Bone marrow smear — 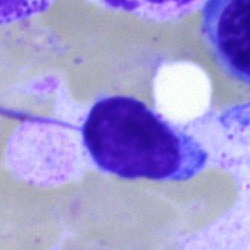
Specimen: bone marrow smear.
Classification: lymphocyte.
Lineage: lymphoid.